May-Grünwald-Giemsa stain; 40× oil immersion; bone marrow aspirate smear:
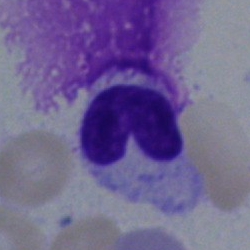

Cell: band-form neutrophil.